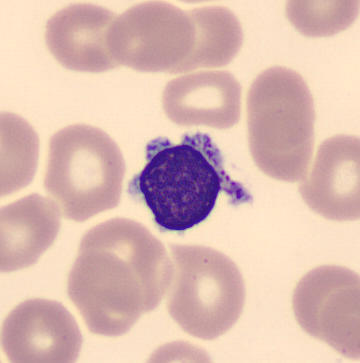

Impression — lymphocyte.